Bone marrow aspirate smear; Pappenheim-stained:
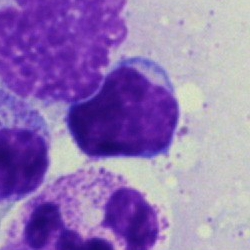Morphological class = lymphocyte.